May-Grünwald-Giemsa stain. Bone marrow aspirate smear. 40× objective, oil immersion: 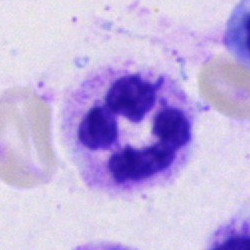
Specimen: bone marrow smear.
Cell type: polymorphonuclear neutrophil.
Lineage: myeloid.